Bone marrow aspirate smear: 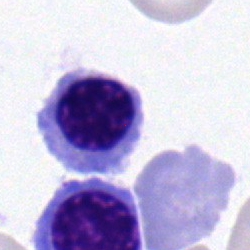

Q: What is shown here?
A: This is a nucleated red cell.